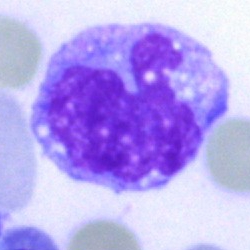

Bone marrow smear showing a monocyte.